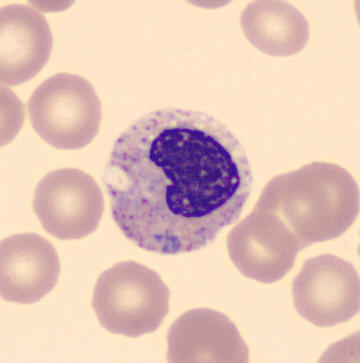
Q: What is the morphological classification of this cell?
A: Metamyelocyte.